Field centered on one cell · bone marrow smear · 250×250 px: 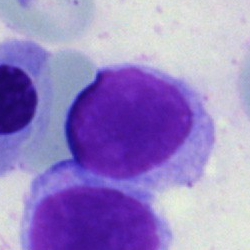

Cell at the center identified as a lymphocyte.